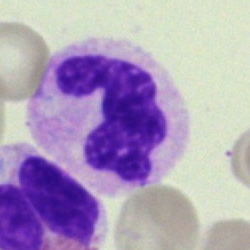
{"cell_type": "polymorphonuclear neutrophil", "lineage": "myeloid"}